Bone marrow aspirate smear. 40× oil immersion:
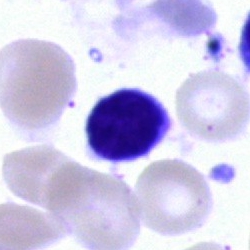

The cell shown is a lymphocyte.